Bone marrow smear
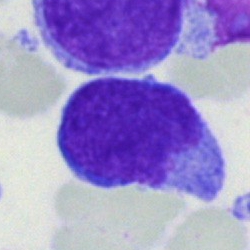 Specimen: bone marrow smear.
Cell: blast cell.